Bone marrow smear:
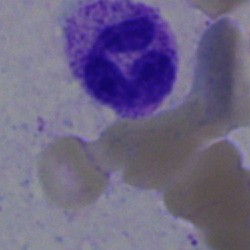

The cell is polymorphonuclear neutrophil.